Bone marrow aspirate smear.
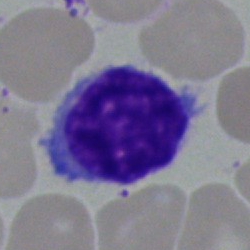

Impression — lymphocyte.